Bone marrow smear: 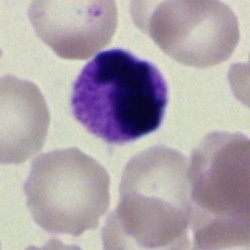Q: Which cell type is shown here?
A: A segmented neutrophil.